Bone marrow aspirate smear; 250 by 250 pixels:
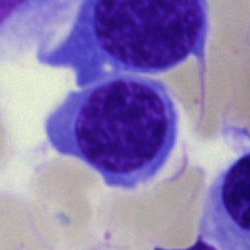
Q: What is the morphological classification of this cell?
A: This is a nucleated red cell.